Bone marrow aspirate smear: 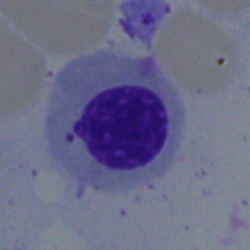
Q: What is shown here?
A: Nucleated red blood cell.